Bone marrow aspirate smear:
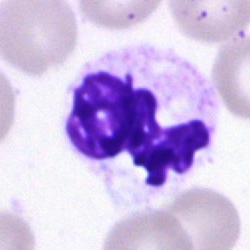
Q: Which cell type is shown here?
A: This is a neutrophil (segmented).